Bone marrow aspirate smear; field centered on one cell.
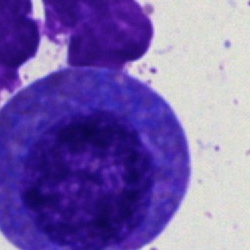
Morphology consistent with a promyelocyte.